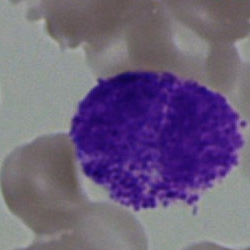
Morphology → basophil.